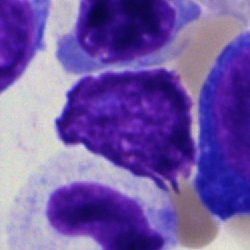

Cell: artifact.